40× oil immersion. Bone marrow smear. MGG-stained
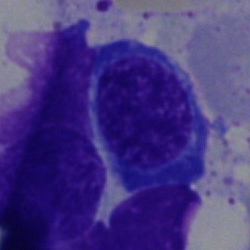 Morphological class — nucleated red cell.